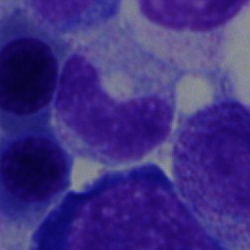

Cell — band-form neutrophil.